Bone marrow aspirate smear; 250×250:
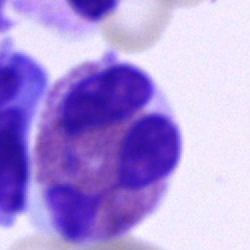
Impression — eosinophil.